Peripheral blood film · brightfield, 100× oil-immersion objective.
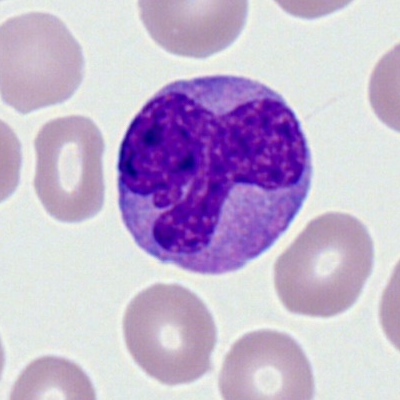 {"cell_type": "monocyte"}